Bone marrow aspirate smear · brightfield microscopy, 40× oil immersion — 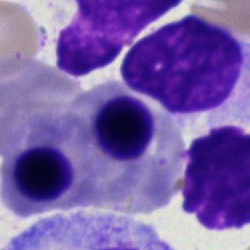

Specimen: bone marrow aspirate smear.
Morphological class: nucleated red blood cell.
Lineage: erythroid.